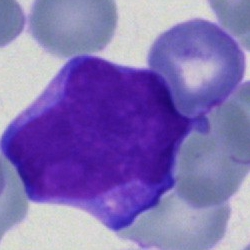Bone marrow aspirate smear, cell at the center — blast.